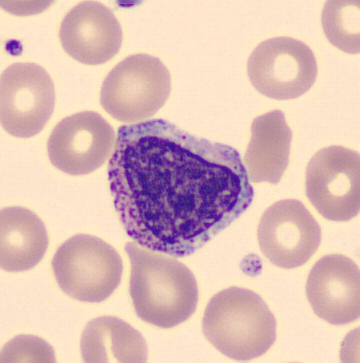Peripheral blood film. 360 by 363 pixels. Imaged on a CellaVision DM96 analyser.
Impression → myelocyte.